400×400 px. Peripheral blood smear:
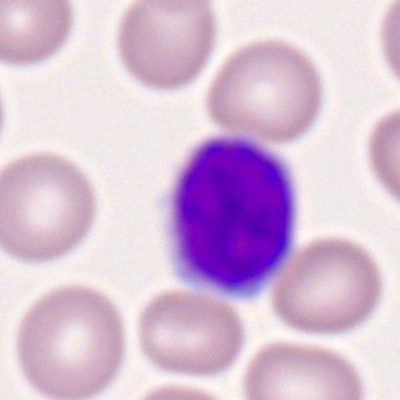The cell type is typical lymphocyte.